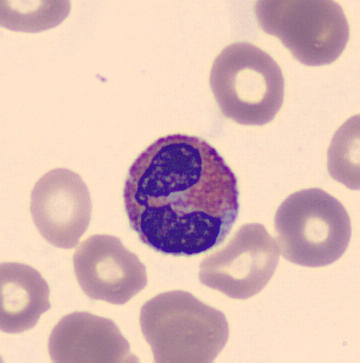

Acquisition: Peripheral blood smear · May Grünwald-Giemsa stain. {"cell_type": "eosinophilic granulocyte"}